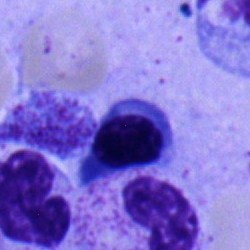

Showing a nucleated red blood cell.